Bone marrow smear — 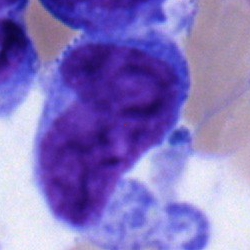Showing a blast cell.